Bone marrow smear · single-cell crop — 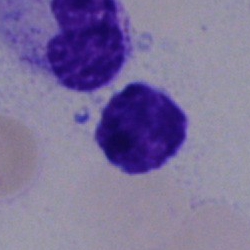Morphological class — lymphocyte.